Bone marrow aspirate smear
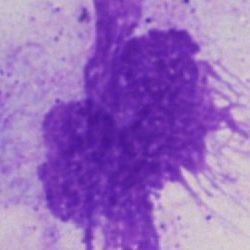Artefact.